Bone marrow smear: 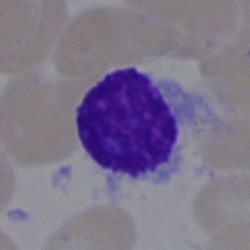Q: Identify the cell.
A: Lymphocyte.